Bone marrow aspirate smear: 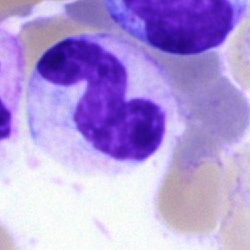Q: What cell is this?
A: A stab cell.